250 by 250 pixels; bone marrow aspirate smear.
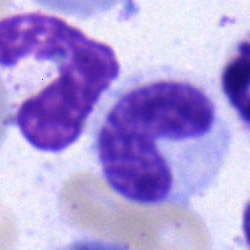 Morphology → stab cell.